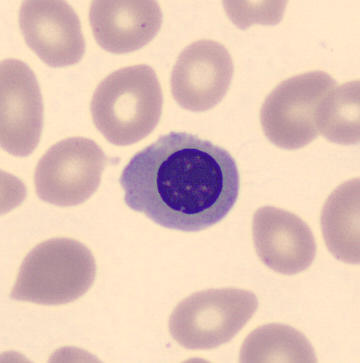

Preparation: Peripheral blood smear · May Grünwald-Giemsa stain · 360×363. Showing a nucleated red cell.